40× objective, oil immersion. Bone marrow smear
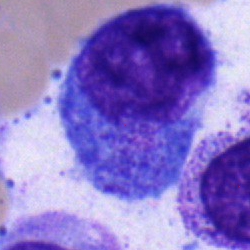
Cell: blast cell.